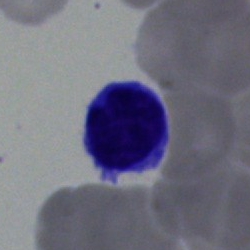Impression — lymphocyte.